Bone marrow smear. Image size 250×250:
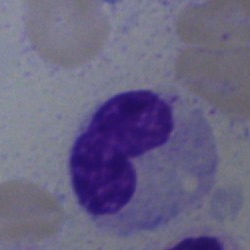
Q: Identify the cell.
A: It is a neutrophil (band).